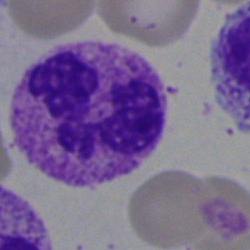
The classification is segmented neutrophil.